Bone marrow smear · May-Grünwald-Giemsa/Pappenheim stain
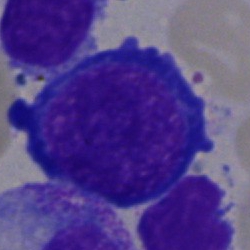 Cell: normoblast.